MGG-stained. Bone marrow smear:
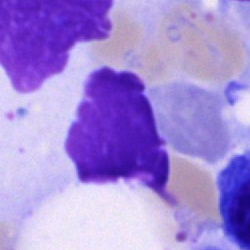Q: What is shown here?
A: It is an artefact.